Bone marrow aspirate smear; cropped around one cell; image size 250×250 — 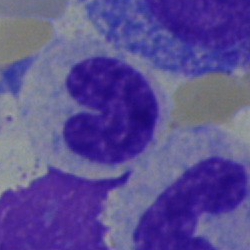

Classification: neutrophil (band).